40× oil immersion · bone marrow aspirate smear — 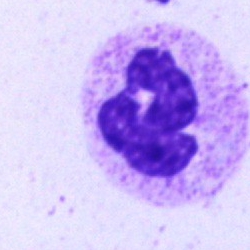
The cell is neutrophil (segmented).